Bone marrow aspirate smear — 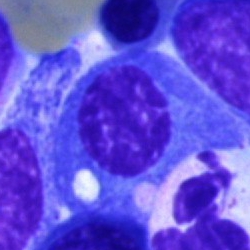Q: Which cell type is shown here?
A: Plasma cell.